Field centered on one cell; peripheral blood film: 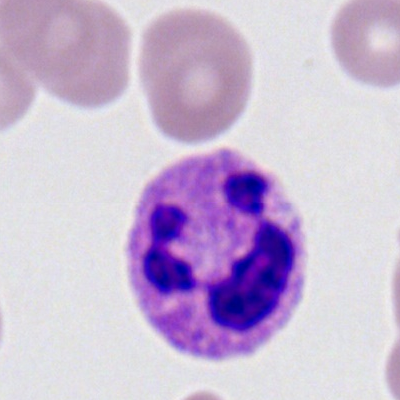 A polymorphonuclear neutrophil.